Image size 400×400; peripheral blood film; Romanowsky-stained:
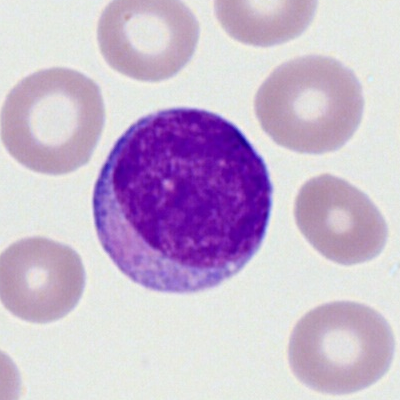Q: Identify the cell.
A: A myeloid blast.